Bone marrow smear · 40× objective, oil immersion
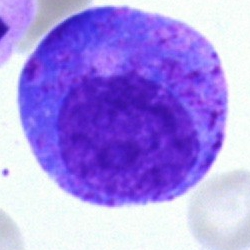
This is a promyelocyte.